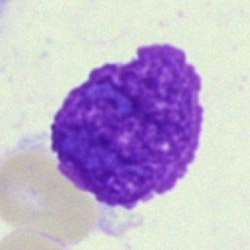

Specimen: bone marrow smear.
Classification: artifact.